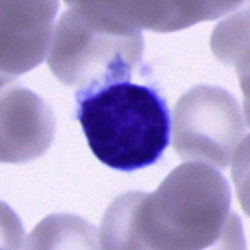 Morphological class = lymphocyte.